Peripheral blood film
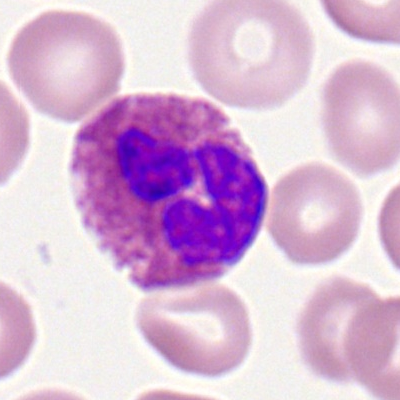

Morphological class — eosinophil.